Bone marrow smear · Pappenheim-stained · 250 by 250 pixels
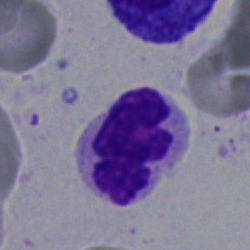
Specimen: bone marrow aspirate smear.
Cell type: polymorphonuclear neutrophil.